Cell of interest centered in the field · bone marrow smear — 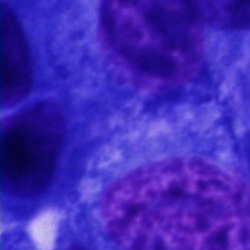

Cell type = cell not matching the other categories.